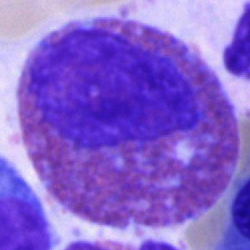 Q: What type of cell is this?
A: Eosinophilic granulocyte.